Brightfield microscopy, 40× oil immersion. Bone marrow aspirate smear.
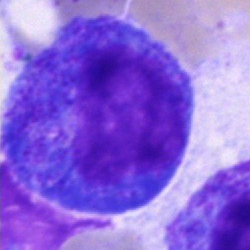
Progranulocyte.